Bone marrow smear. 250 by 250 pixels.
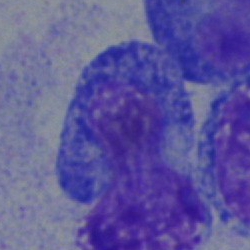 Q: What type of cell is this?
A: Blast.